Bone marrow smear. May-Grünwald-Giemsa stain. Brightfield, 40× oil-immersion objective.
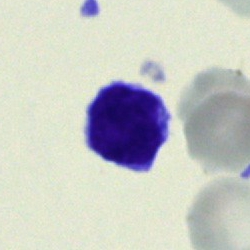 Cell = lymphocyte.